Bone marrow smear.
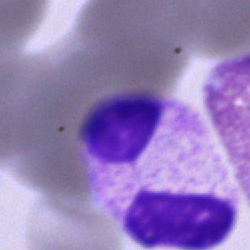

Cell at the center identified as a segmented neutrophil.